Bone marrow smear; 250×250 — 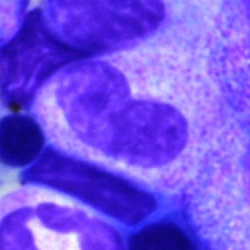
Morphological class: band neutrophil.